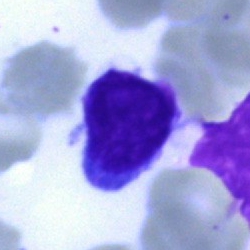
Impression — lymphocyte.